250×250 px · cropped around one cell · bone marrow smear
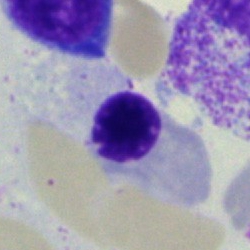

Cell = nucleated red blood cell.